250×250 px · MGG-stained · bone marrow smear
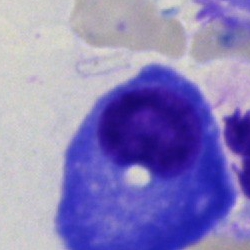

Showing a plasma cell.